Bone marrow smear.
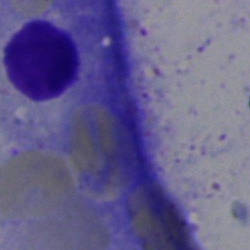Morphological class: artefact.